Bone marrow smear — 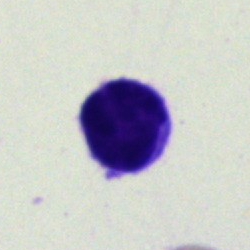This is a lymphocyte.